Bone marrow smear: 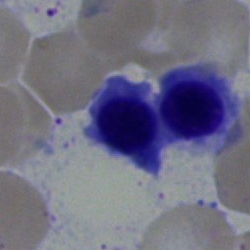
The cell type is normoblast.